Bone marrow aspirate smear — 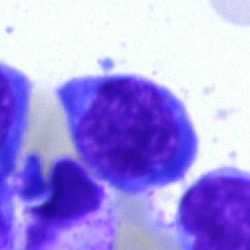Morphological class — normoblast.